Bone marrow smear · cropped around one cell · 250×250:
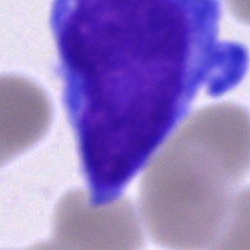 Cell type = blast.